40× oil immersion. Bone marrow aspirate smear:
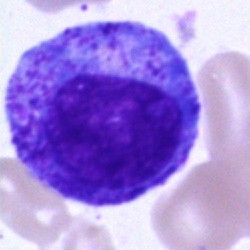

Specimen: bone marrow aspirate smear.
Cell: progranulocyte.
Lineage: myeloid.